Peripheral blood smear
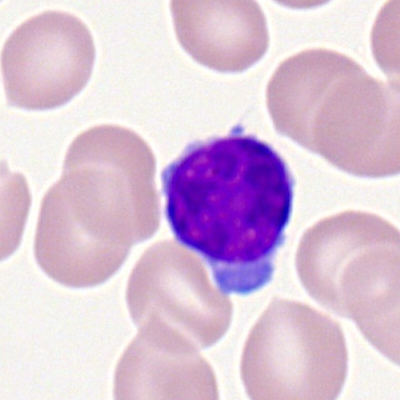
This is a lymphocyte.